Peripheral blood smear. Romanowsky stain — 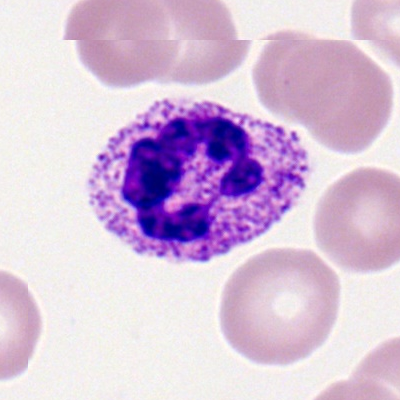

Q: What is shown here?
A: A polymorphonuclear neutrophil.